Bone marrow aspirate smear
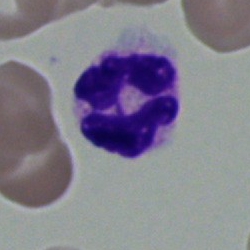

This is a segmented neutrophil.